250×250 · bone marrow aspirate smear · Pappenheim-stained
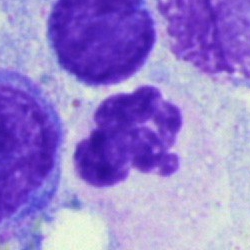 Q: Which cell type is shown here?
A: Segmented neutrophil.